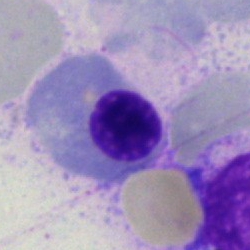Q: What type of cell is this?
A: It is a nucleated red blood cell.